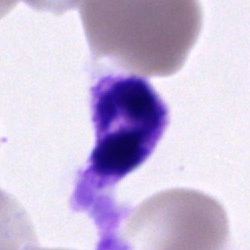Single-cell crop from a bone marrow smear: neutrophil (segmented).